40× oil immersion; bone marrow aspirate smear.
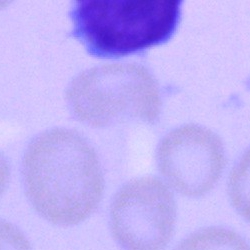
The cell shown is a lymphocyte.